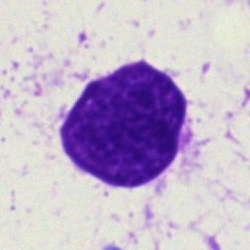
Morphology consistent with an artifact.